Bone marrow smear.
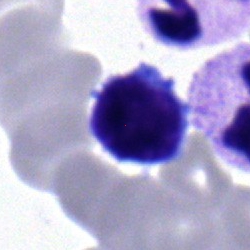This is a lymphocyte.